Bone marrow smear
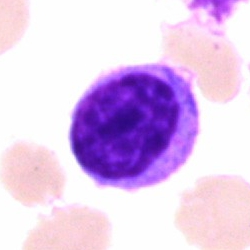

The cell type is lymphocyte.